Brightfield, 40× oil-immersion objective · bone marrow smear:
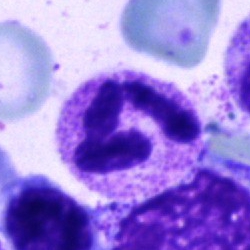
The cell is segmented neutrophil.